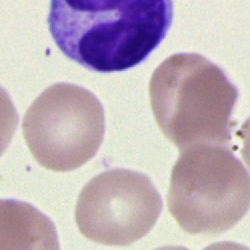

Morphology — artefact.